Bone marrow aspirate smear. Brightfield, 40× oil-immersion objective. 250×250:
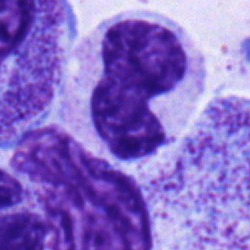 Classification = band neutrophil.